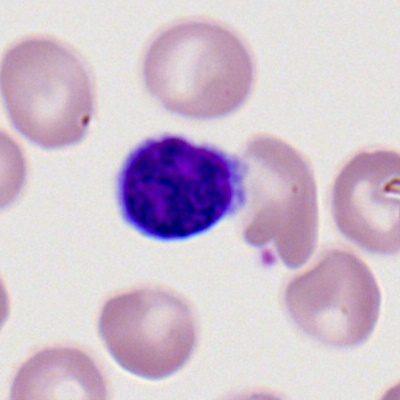 {"cell_type": "lymphocyte"}